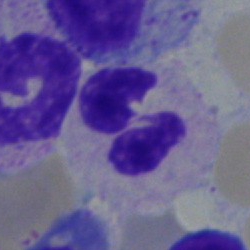
This is a neutrophil (segmented).